May-Grünwald-Giemsa/Pappenheim stain; single-cell crop; bone marrow aspirate smear.
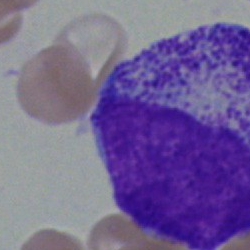

Q: Which cell type is shown here?
A: Myelocyte.